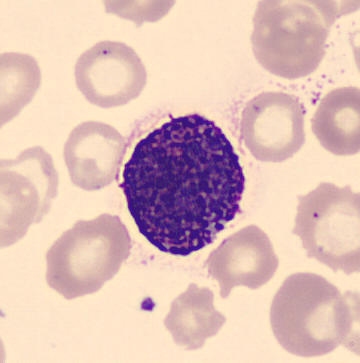Image: CellaVision DM96; peripheral blood film.
Morphology consistent with a basophil.